Peripheral blood smear; 400 by 400 pixels: 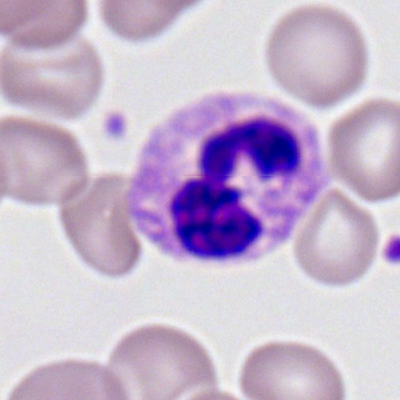

A segmented neutrophil.